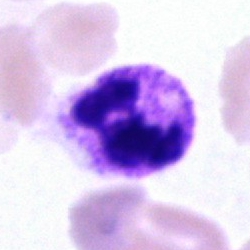

Impression — neutrophil (segmented).